Bone marrow smear
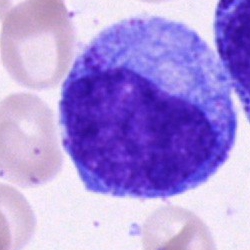

Cell at the center identified as a promyelocyte.